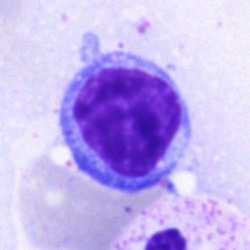
Cell type = lymphocyte.